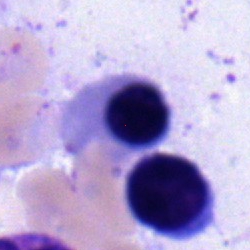Classification = nucleated red blood cell.